Bone marrow aspirate smear: 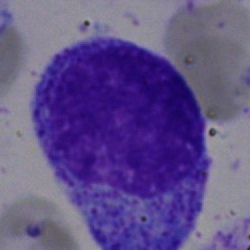

{"cell_type": "promyelocyte"}